250×250 px; bone marrow smear.
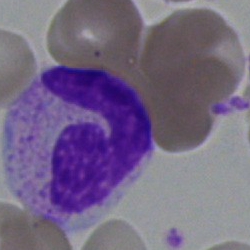 Specimen: bone marrow aspirate smear.
Classification: band-form neutrophil.
Lineage: myeloid.